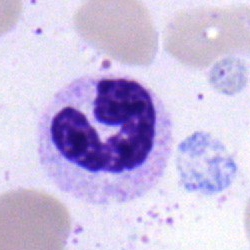 Specimen: bone marrow aspirate smear.
Cell type: polymorphonuclear neutrophil.
Lineage: myeloid.